Bone marrow smear. MGG-stained
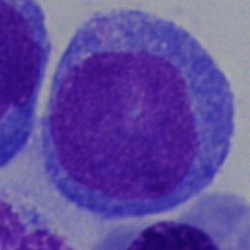

Morphology consistent with a blast.